Bone marrow smear:
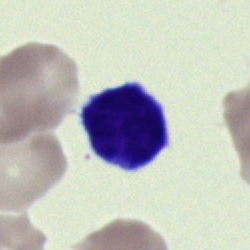
Impression → lymphocyte.